Bone marrow smear: 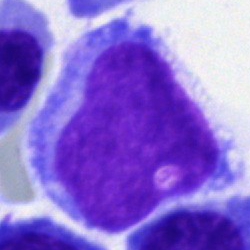

Impression — blast.